Bone marrow aspirate smear. 250 by 250 pixels. Cell of interest centered in the field:
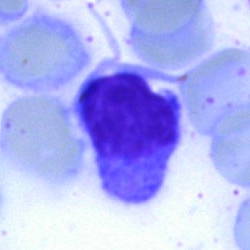

This is a lymphocyte.